Peripheral blood film. MGG-stained
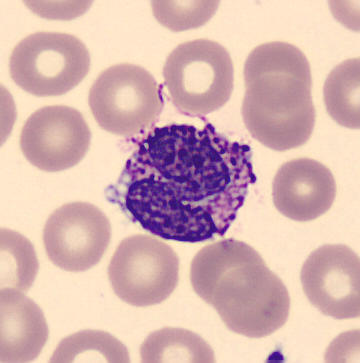 Specimen: peripheral blood smear.
Morphological class: basophil.
Lineage: myeloid.